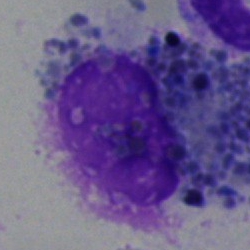

Specimen: bone marrow smear.
Cell: artefact.